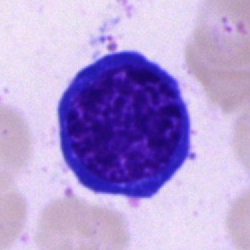

A nucleated red blood cell.